Bone marrow smear · 40× objective, oil immersion:
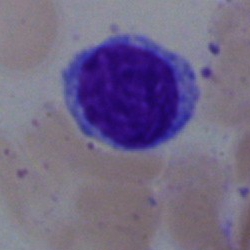

The morphological class is lymphocyte.